Peripheral blood film: 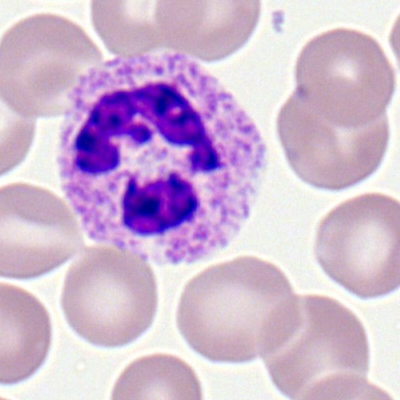The cell type is neutrophil (segmented).